Bone marrow aspirate smear.
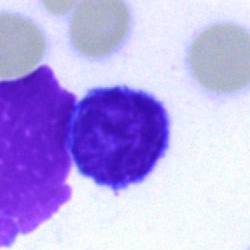

Classification: lymphocyte.